Bone marrow aspirate smear: 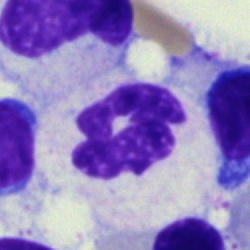 This is a polymorphonuclear neutrophil.